40× oil immersion. Bone marrow smear — 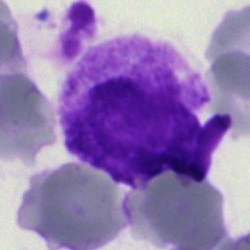Q: What is shown here?
A: An artefact.